Bone marrow smear — 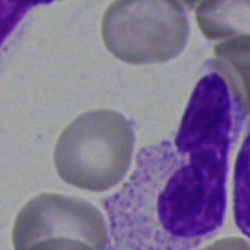Morphology consistent with a stab cell.